Bone marrow aspirate smear
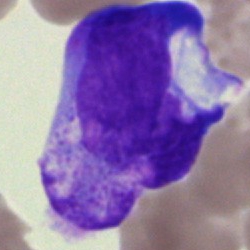Morphology consistent with a blast.